Bone marrow smear. Cropped around one cell.
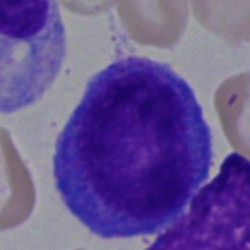 {"cell_type": "promyelocyte", "lineage": "myeloid"}